Bone marrow smear; 40× oil immersion.
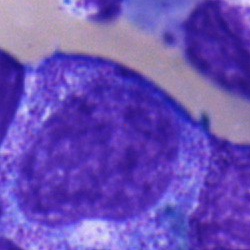

Impression → promyelocyte.